Bone marrow smear.
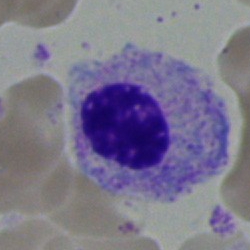
This is a myelocyte.